Bone marrow aspirate smear; 40× oil immersion; 250×250 px — 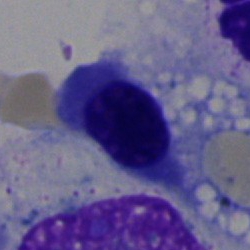 Nucleated red cell.